Bone marrow aspirate smear.
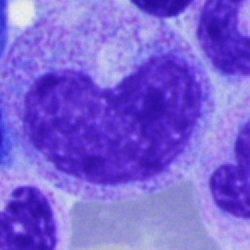
Impression → metamyelocyte.